Peripheral blood film · Romanowsky-type stain · 400×400
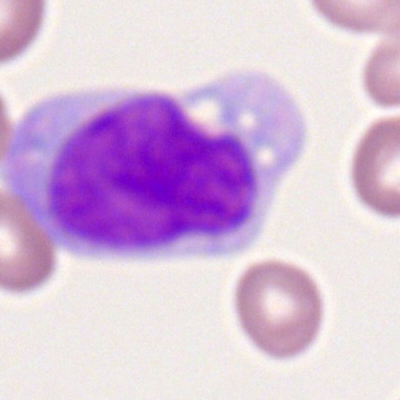

Morphology — monocyte.